Bone marrow aspirate smear; image size 250×250
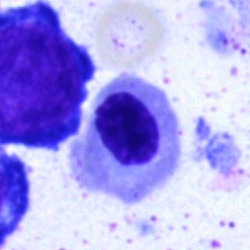Erythroblast.